Bone marrow smear
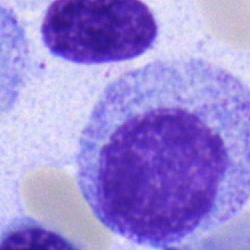

Morphological class — myelocyte.